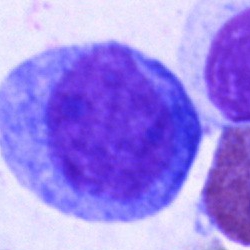 Bone marrow aspirate smear, cell at the center — blast cell.